Bone marrow smear. Brightfield microscopy, 40× oil immersion. Field centered on one cell — 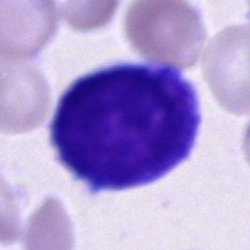Q: What type of cell is this?
A: An unidentifiable cell.